Single-cell crop · bone marrow aspirate smear: 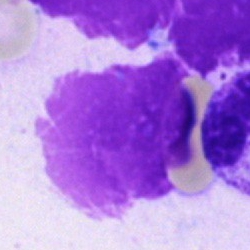
Specimen: bone marrow smear.
Cell: artefact.